Peripheral blood smear · image size 400×400 — 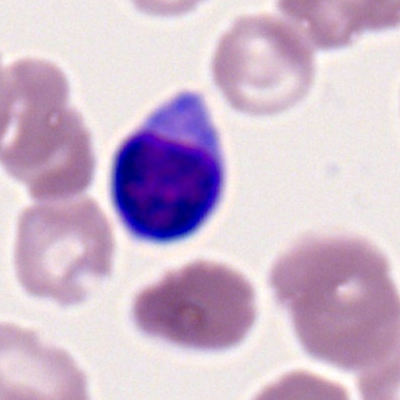 Cell at the center identified as a lymphocyte.